Bone marrow aspirate smear — 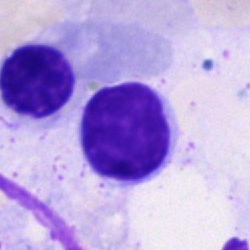
Cell type = lymphocyte.